Brightfield, 40× oil-immersion objective · bone marrow aspirate smear — 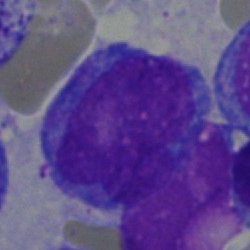Morphology consistent with a blast cell.